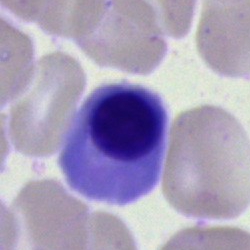
This is a nucleated red cell.